250×250 px. Bone marrow aspirate smear. MGG-stained:
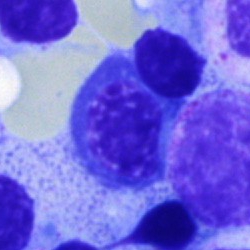Cell — normoblast.